Bone marrow smear
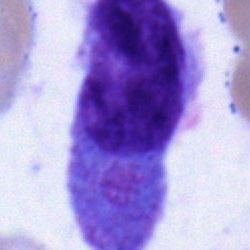Morphology → blast.